Bone marrow smear — 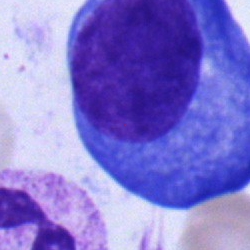

{"cell_type": "plasma cell", "lineage": "lymphoid"}